M8 digital microscope (Precipoint), 100× oil immersion. Peripheral blood smear
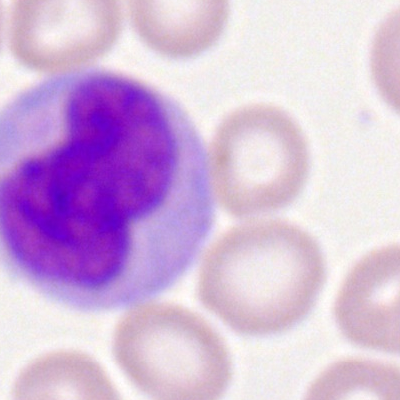
Cell at the center identified as a monocyte.